Bone marrow smear — 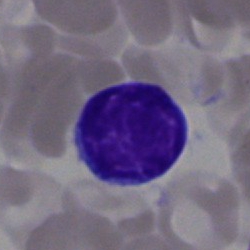

Cell type — lymphocyte.